Single-cell crop; peripheral blood film; 400×400 px.
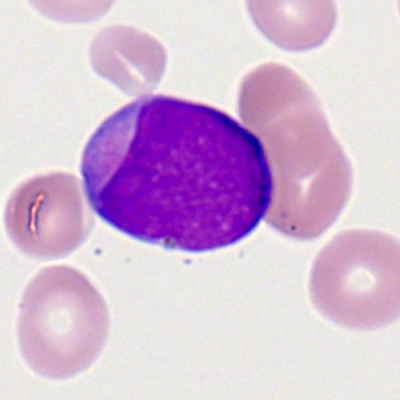

Myeloblast.